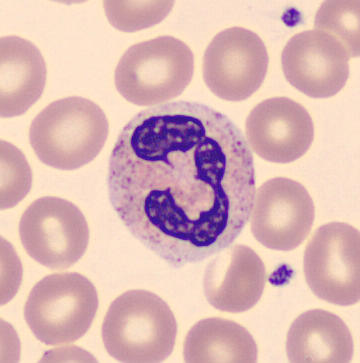

Cell type = segmented neutrophil.